Peripheral blood film
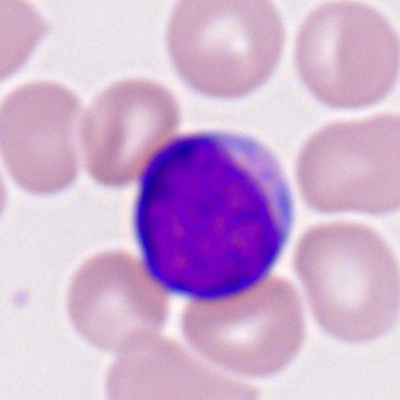A myeloid blast.